Pappenheim-stained · bone marrow smear
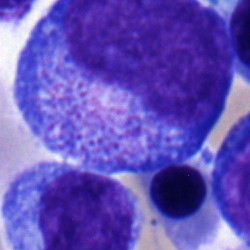Progranulocyte.